Bone marrow aspirate smear. Brightfield, 40× oil-immersion objective: 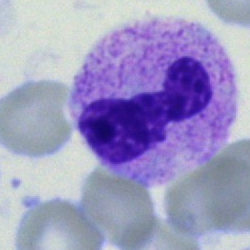

Showing a neutrophil (segmented).